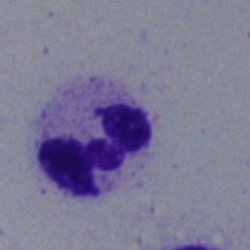 {"cell_type": "neutrophil (segmented)", "lineage": "myeloid"}